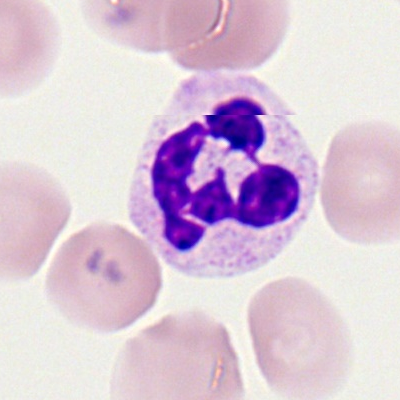

{"cell_type": "segmented neutrophil", "lineage": "myeloid"}